Bone marrow aspirate smear. 250×250
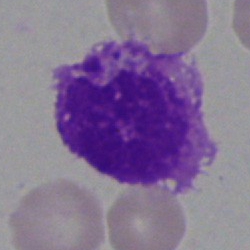 Morphology consistent with an artefact.